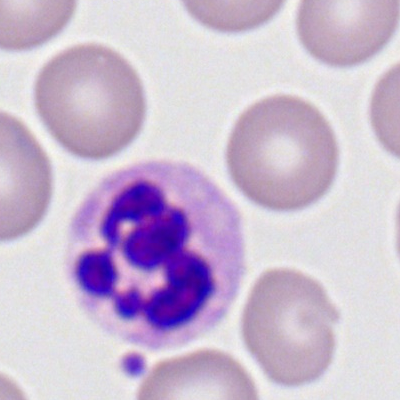 The cell is segmented neutrophil.